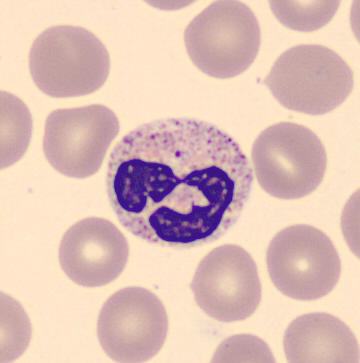

Peripheral blood film.
Q: What is the morphological classification of this cell?
A: Polymorphonuclear neutrophil.